40× objective, oil immersion. Bone marrow aspirate smear — 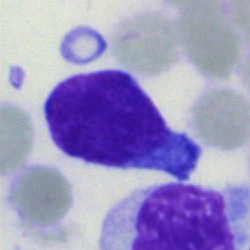
Cell type = blast.